Bone marrow smear. Brightfield microscopy, 40× oil immersion: 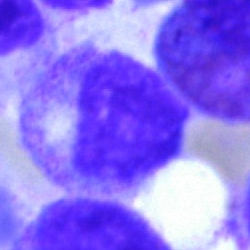Cell — myelocyte.